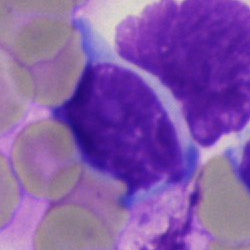 Specimen: bone marrow aspirate smear.
Cell: lymphocyte.
Lineage: lymphoid.